Bone marrow smear · image size 250×250 · Pappenheim-stained: 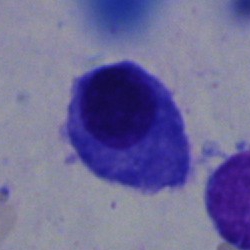 Specimen: bone marrow aspirate smear.
Morphological class: plasma cell.